Image size 250×250; bone marrow aspirate smear:
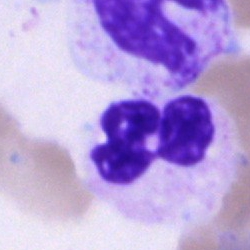 {"cell_type": "polymorphonuclear neutrophil", "lineage": "myeloid"}